Peripheral blood smear
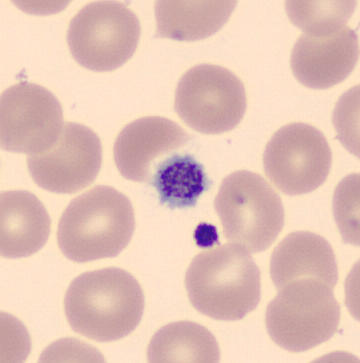

The classification is platelet (thrombocyte).